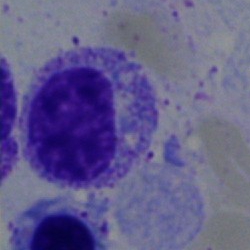
Specimen: bone marrow aspirate smear.
Classification: myelocyte.
Lineage: myeloid.